Brightfield microscopy, 40× oil immersion. Bone marrow aspirate smear
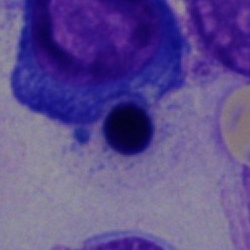

Nucleated red blood cell.